Bone marrow aspirate smear — 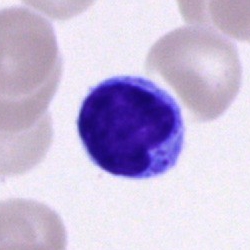 Lymphocyte.